Pappenheim-stained. Cell of interest centered in the field. Bone marrow aspirate smear — 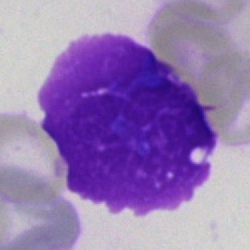

{"cell_type": "artifact"}